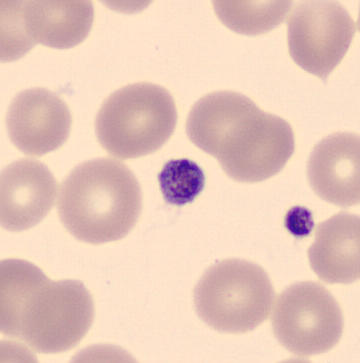
Peripheral blood smear.
Morphological class: platelet (thrombocyte).